Bone marrow aspirate smear:
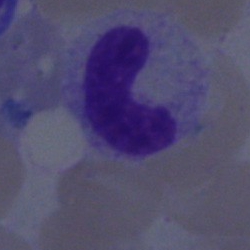Showing a band-form neutrophil.